400 by 400 pixels; peripheral blood film: 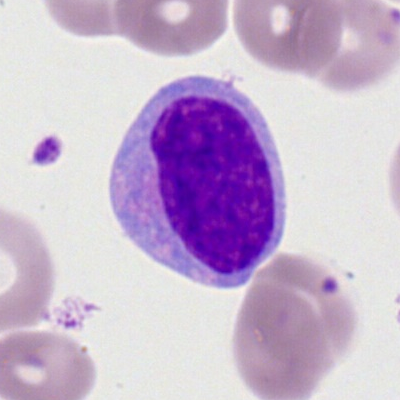A myeloblast.